Bone marrow aspirate smear
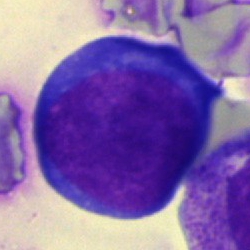
Classification — pronormoblast.